400×400 px · peripheral blood film
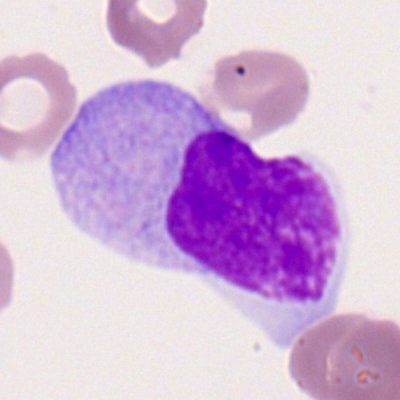

Specimen: peripheral blood film.
Cell type: monocyte.
Lineage: myeloid.